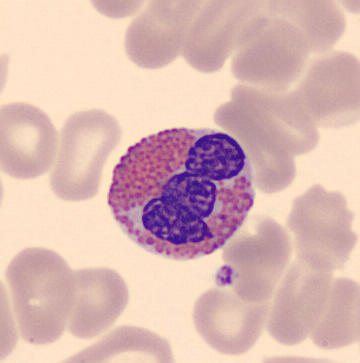
From a peripheral blood smear: an eosinophilic granulocyte.